Bone marrow smear — 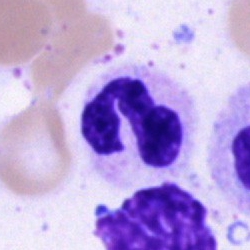

Specimen: bone marrow aspirate smear.
Morphological class: segmented neutrophil.